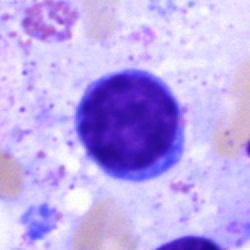Showing a lymphocyte.